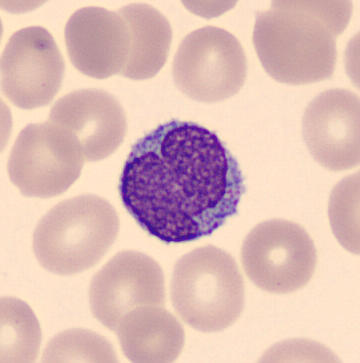 Image: Peripheral blood smear · May Grünwald-Giemsa stain · CellaVision DM96. Cell at the center identified as a monocyte.